Bone marrow aspirate smear.
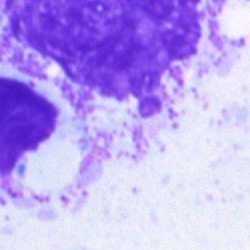

Q: What is shown here?
A: It is an artifact.